Bone marrow aspirate smear. Image size 250×250:
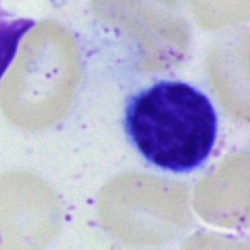
A lymphocyte.